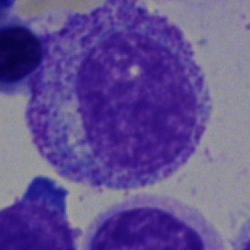Morphology → myelocyte.